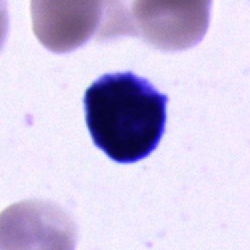Unidentifiable cell.